Bone marrow aspirate smear; cell of interest centered in the field; brightfield microscopy, 40× oil immersion: 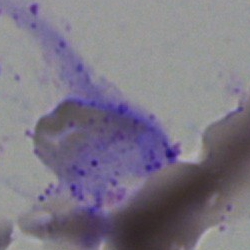
Specimen: bone marrow aspirate smear.
Cell: artifact.